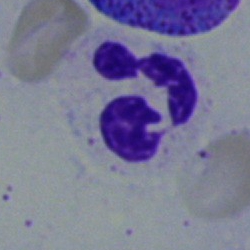Cell at the center identified as a neutrophil (segmented).